Bone marrow aspirate smear — 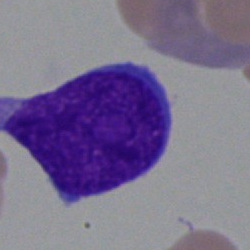

Q: What is shown here?
A: Blast.